Bone marrow smear · brightfield, 40× oil-immersion objective — 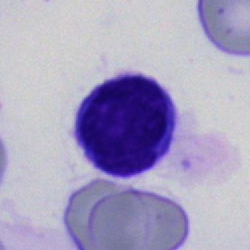Q: What cell is this?
A: This is a lymphocyte.